Bone marrow smear: 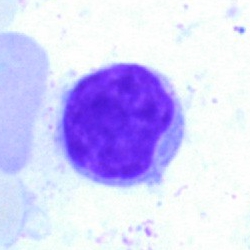
Q: What cell is this?
A: A lymphocyte.